Bone marrow smear · 40× objective, oil immersion: 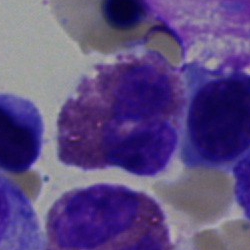

Cell at the center identified as an eosinophil.